40× oil immersion · bone marrow smear · image size 250×250: 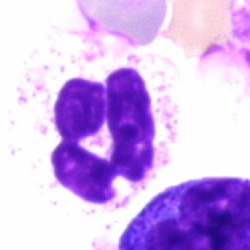 Morphology — segmented neutrophil.